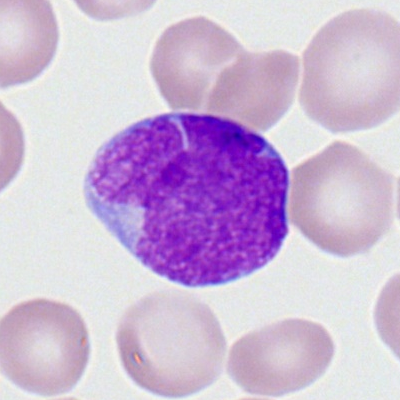 The cell is myeloid blast.